Bone marrow aspirate smear
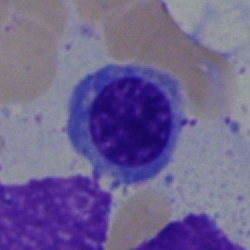 The classification is nucleated red cell.